Bone marrow aspirate smear; brightfield, 40× oil-immersion objective
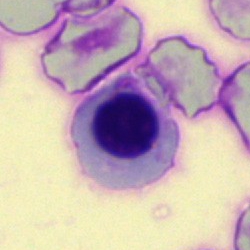
The cell is erythroblast.